Bone marrow aspirate smear
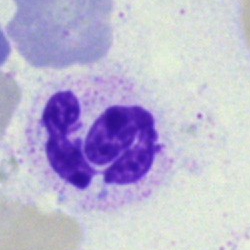 A segmented neutrophil.